Bone marrow aspirate smear
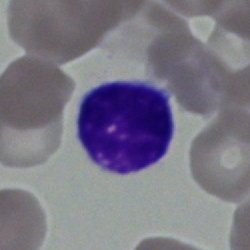{"cell_type": "lymphocyte", "lineage": "lymphoid"}